Bone marrow smear: 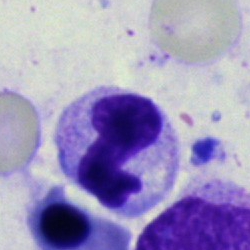

Morphology — stab cell.